40× oil immersion. Bone marrow smear. 250×250: 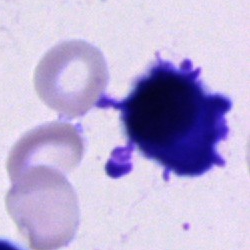

Impression → plasmacyte.